Bone marrow smear; image size 250×250: 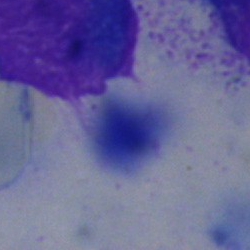Artifact.